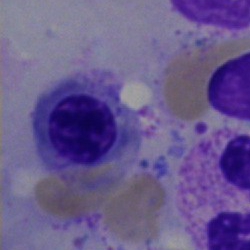

Single-cell crop from a bone marrow smear: nucleated red blood cell.